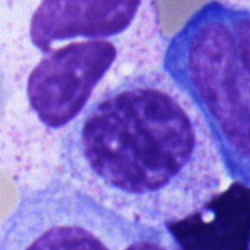The morphological class is myelocyte.